Cropped around one cell · 40× objective, oil immersion · bone marrow smear — 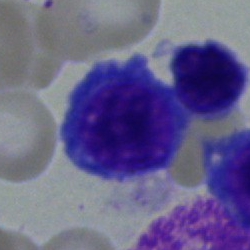
Q: What type of cell is this?
A: It is an erythroblast.